Bone marrow smear. Image size 250×250
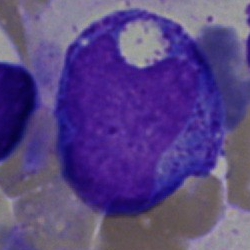 Classification: progranulocyte.